Brightfield, 40× oil-immersion objective · bone marrow smear:
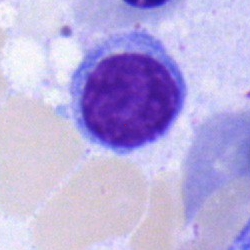
{"cell_type": "lymphocyte", "lineage": "lymphoid"}